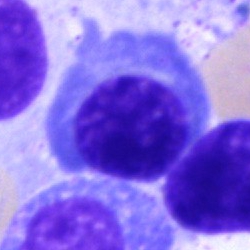
Q: What type of cell is this?
A: It is a plasmacyte.